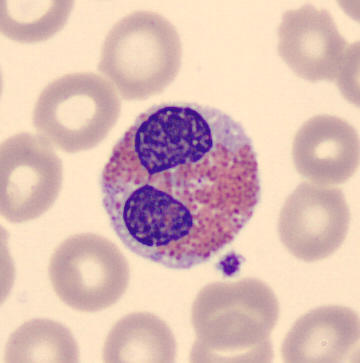 The cell shown is an eosinophilic granulocyte.

Acquisition: Peripheral blood smear.